May-Grünwald-Giemsa/Pappenheim stain. Bone marrow smear.
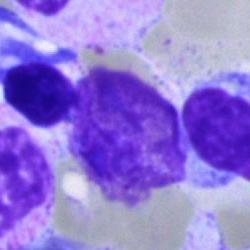
Cell: artifact.